Bone marrow smear — 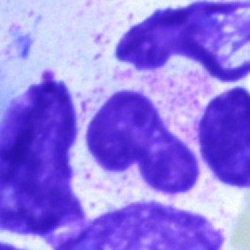

The cell shown is an artefact.